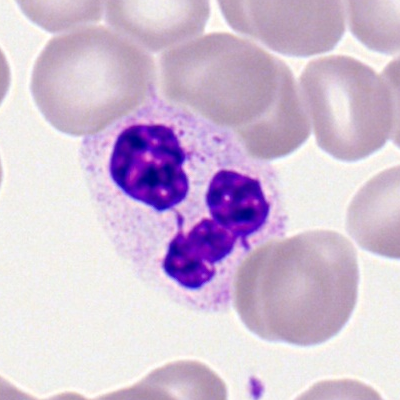

Single-cell crop from a peripheral blood smear: neutrophil (segmented).